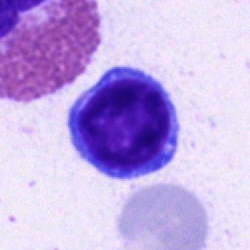Cell = lymphocyte.